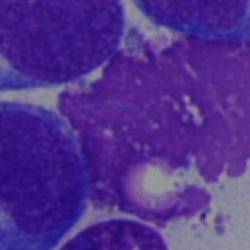 Cell at the center identified as an artifact.